Brightfield microscopy, 40× oil immersion. Bone marrow smear:
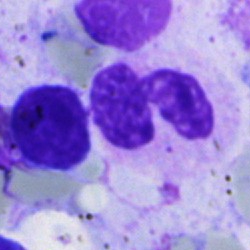

Cell type = neutrophil (segmented).